Bone marrow aspirate smear. May-Grünwald-Giemsa stain. 40× objective, oil immersion
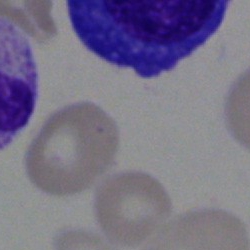 Specimen: bone marrow aspirate smear.
Cell type: unidentifiable cell.